Brightfield, 40× oil-immersion objective; 250 by 250 pixels; bone marrow smear — 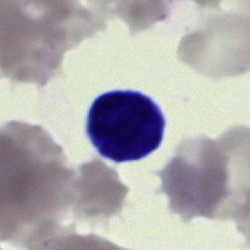 {"cell_type": "unidentifiable cell"}